Peripheral blood film:
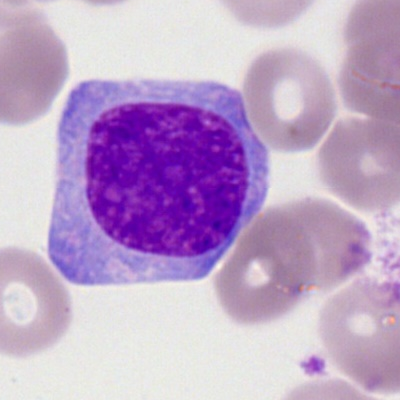
{"cell_type": "myeloid blast", "lineage": "myeloid"}